250×250 px · bone marrow aspirate smear · cell of interest centered in the field:
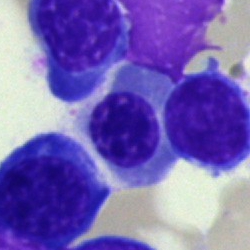 {"cell_type": "normoblast", "lineage": "erythroid"}